Field centered on one cell · bone marrow smear — 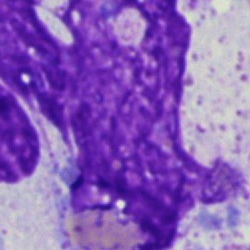
Cell — artifact.